Brightfield microscopy, 40× oil immersion · bone marrow aspirate smear · cropped around one cell:
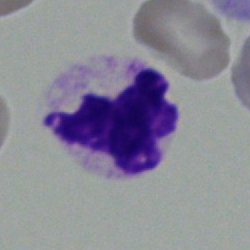This is a segmented neutrophil.